May-Grünwald-Giemsa stain; bone marrow aspirate smear: 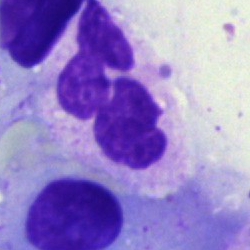

Cell type: segmented neutrophil.